Bone marrow smear — 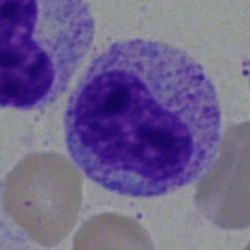

Showing a metamyelocyte.